250×250. Bone marrow aspirate smear. 40× oil immersion — 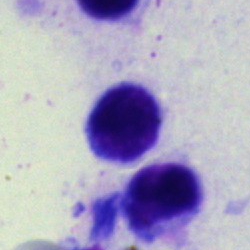

Classification — lymphocyte.